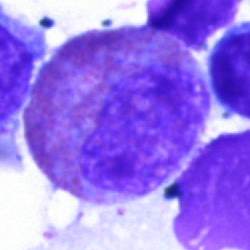

Q: Which cell type is shown here?
A: This is an eosinophil.